Bone marrow smear:
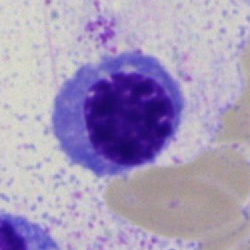 Showing a nucleated red cell.